Single-cell crop; peripheral blood smear — 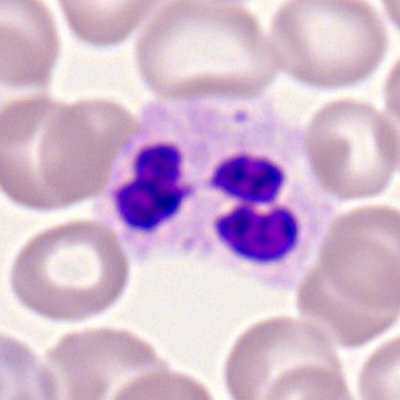

Q: What cell is this?
A: This is a segmented neutrophil.